MGG-stained; bone marrow aspirate smear
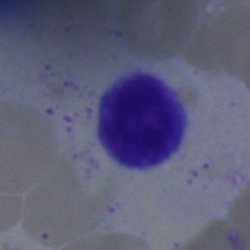 Specimen: bone marrow smear.
Morphological class: lymphocyte.